May-Grünwald-Giemsa stain. 250 by 250 pixels. Bone marrow aspirate smear.
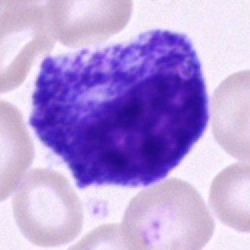 This is a progranulocyte.